Bone marrow smear — 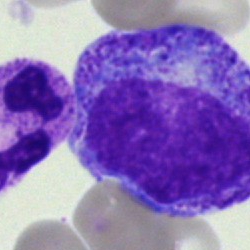 Q: What cell is this?
A: A promyelocyte.